250×250 px; bone marrow aspirate smear.
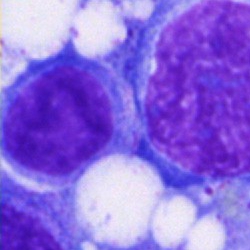
The cell shown is a blast.